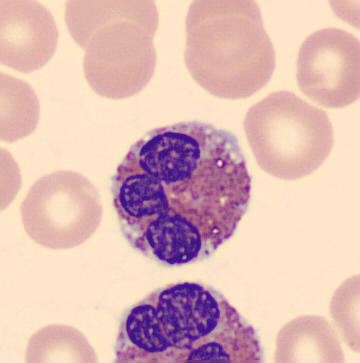 Cell at the center identified as an eosinophilic granulocyte.